Bone marrow smear. May-Grünwald-Giemsa/Pappenheim stain — 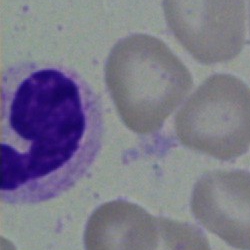 Cell = band-form neutrophil.